Single-cell crop; bone marrow aspirate smear; 250×250 px.
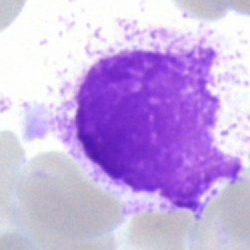
Cell — smudge cell.